Bone marrow aspirate smear
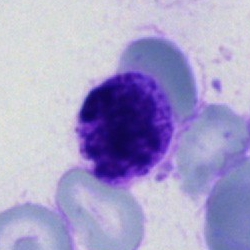

Specimen: bone marrow aspirate smear.
Classification: polymorphonuclear neutrophil.
Lineage: myeloid.